Bone marrow aspirate smear:
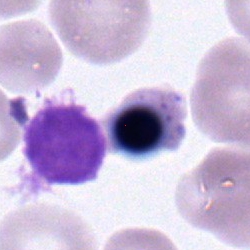Q: What type of cell is this?
A: A nucleated red blood cell.